Bone marrow aspirate smear: 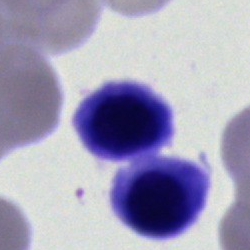

Classification: nucleated red cell.